Bone marrow smear. 250 by 250 pixels.
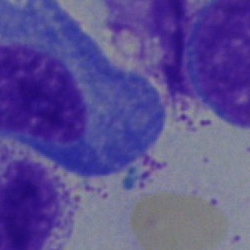

Specimen: bone marrow smear.
Classification: plasma cell.
Lineage: lymphoid.